Bone marrow aspirate smear. Cell of interest centered in the field. MGG-stained:
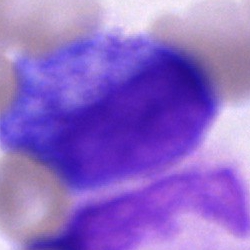 This is an unidentifiable cell.